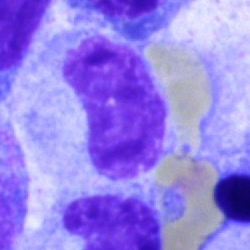
Q: Which cell type is shown here?
A: A band neutrophil.